Image size 250×250. Bone marrow smear: 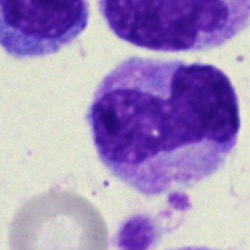

Specimen: bone marrow smear.
Morphological class: neutrophil (band).
Lineage: myeloid.